Bone marrow aspirate smear; 40× oil immersion: 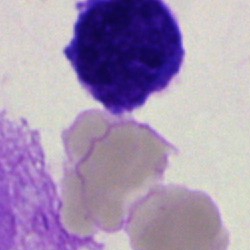

Impression — blast.